250×250; bone marrow aspirate smear; MGG-stained:
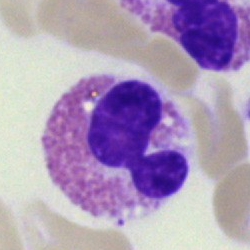
Morphology → eosinophil.